Bone marrow smear:
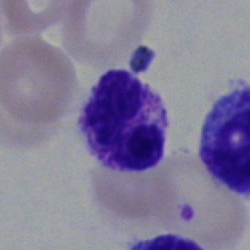Classification: segmented neutrophil.